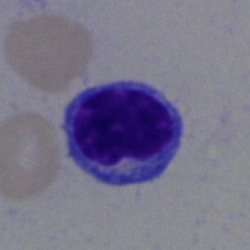Cell type: lymphocyte.